Bone marrow aspirate smear.
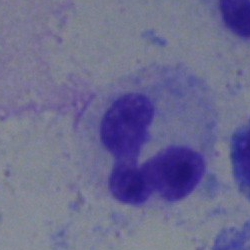 Cell — neutrophil (segmented).